Bone marrow aspirate smear; brightfield microscopy, 40× oil immersion:
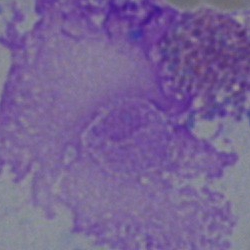Cell type = artefact.